250 by 250 pixels. Bone marrow smear.
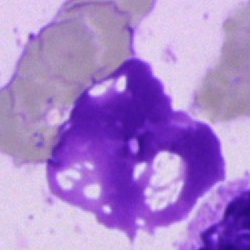
Morphology consistent with an artefact.